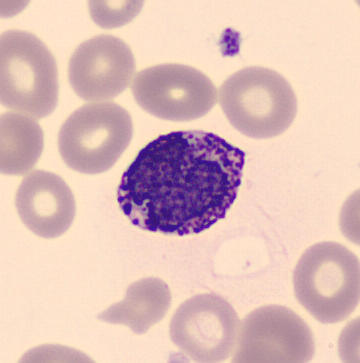 Cell — basophilic granulocyte.
Peripheral blood film.